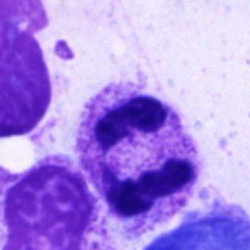
Single-cell crop from a bone marrow smear: neutrophil (segmented).